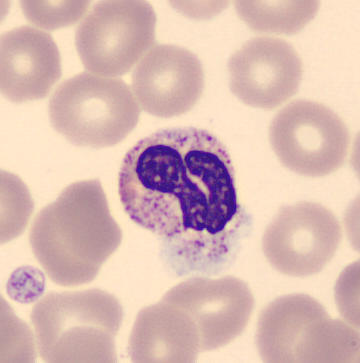 Peripheral blood film; MGG-stained.
Cell at the center identified as a polymorphonuclear neutrophil.